Bone marrow aspirate smear; 40× oil immersion; image size 250×250: 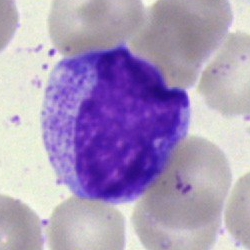
The classification is myelocyte.